40× oil immersion · single-cell crop · bone marrow aspirate smear.
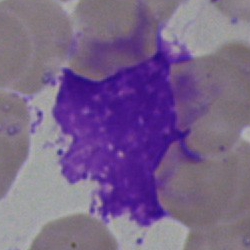Morphological class = artifact.